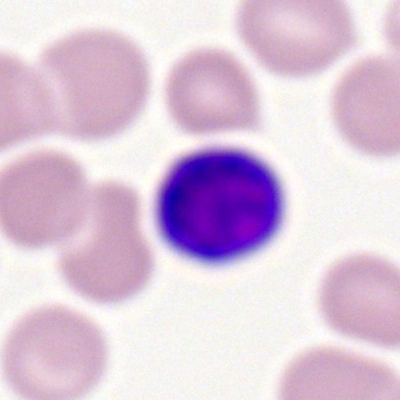Q: What type of cell is this?
A: Typical lymphocyte.